250×250 px · bone marrow smear: 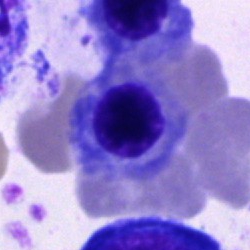

Morphology → nucleated red cell.